Bone marrow smear
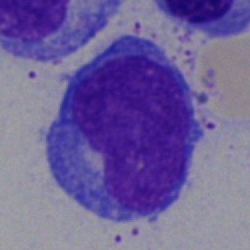

This is a blast.